Bone marrow smear; single-cell crop:
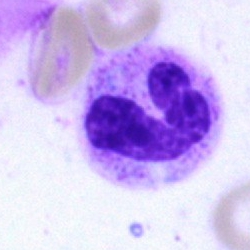A neutrophil (band).